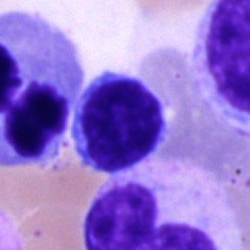Morphological class = lymphocyte.